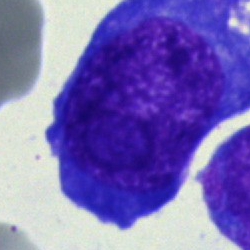 Morphological class: blast.